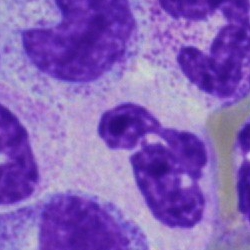

Cell: polymorphonuclear neutrophil.